Bone marrow aspirate smear; 250×250 px; brightfield microscopy, 40× oil immersion: 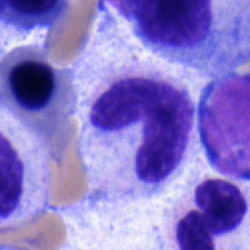

Classification — stab cell.